Cell of interest centered in the field · 250×250 px · bone marrow smear: 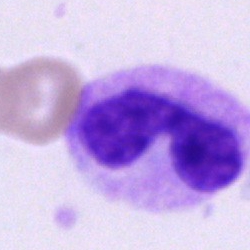{"cell_type": "neutrophil (band)", "lineage": "myeloid"}